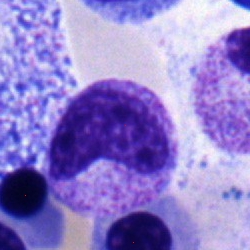 A band neutrophil on a bone marrow smear.